Bone marrow smear; field centered on one cell — 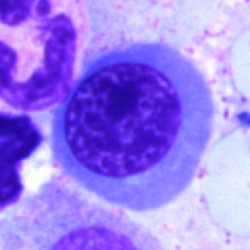 {"cell_type": "erythroblast", "lineage": "erythroid"}